Peripheral blood smear · 400×400 · cropped around one cell.
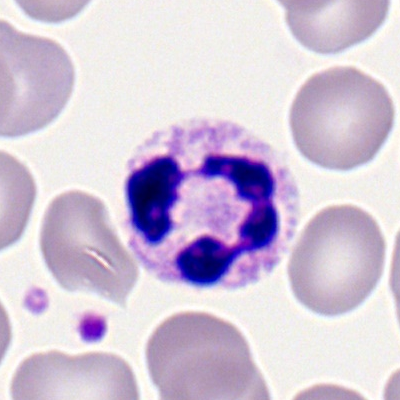 The cell type is segmented neutrophil.